May-Grünwald-Giemsa stain · bone marrow aspirate smear: 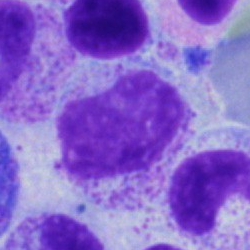 Classification = metamyelocyte.